Cell of interest centered in the field · brightfield, 40× oil-immersion objective · bone marrow smear
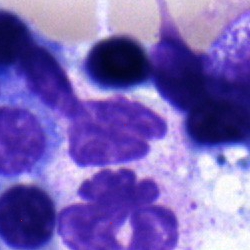Morphological class = polymorphonuclear neutrophil.